Bone marrow smear.
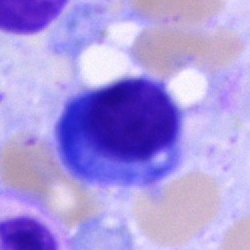
Morphology → plasmacyte.